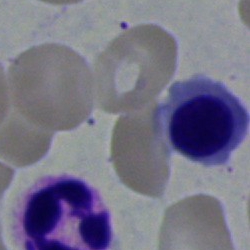 A normoblast.